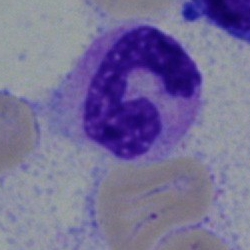
The classification is band-form neutrophil.